Bone marrow smear.
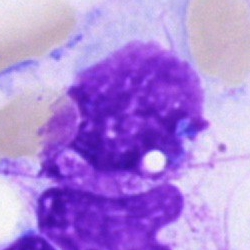{"cell_type": "artefact"}